Bone marrow smear
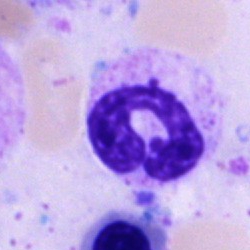

Cell type — stab cell.